Peripheral blood film: 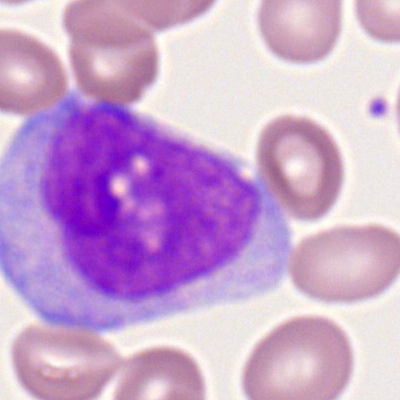 Cell: myeloid blast.